Bone marrow smear.
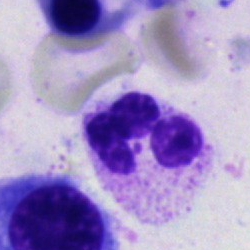 Specimen: bone marrow smear.
Morphological class: segmented neutrophil.
Lineage: myeloid.